40× oil immersion. Bone marrow smear
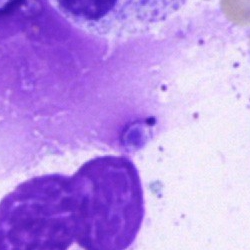

Impression — artefact.